Bone marrow aspirate smear: 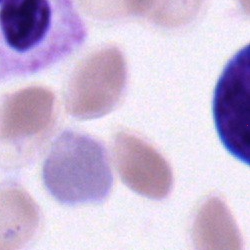The cell type is proerythroblast.